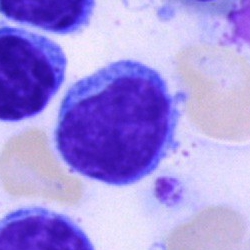
A lymphocyte on a bone marrow smear.